Peripheral blood film.
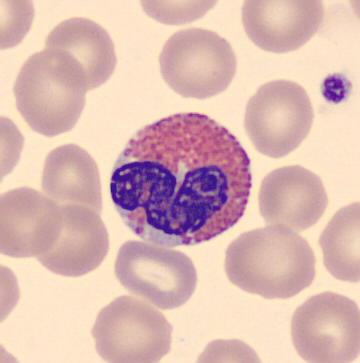 Specimen: peripheral blood film.
Cell: eosinophil.